250 by 250 pixels. Bone marrow smear. 40× oil immersion: 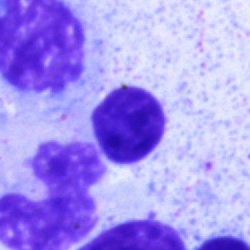 Cell type = artefact.